Bone marrow smear
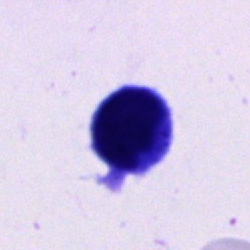 Unidentifiable cell.